40× oil immersion. Bone marrow aspirate smear — 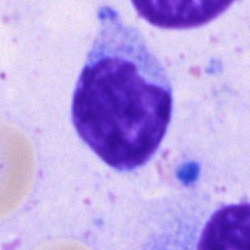 The cell shown is a lymphocyte.